Bone marrow smear: 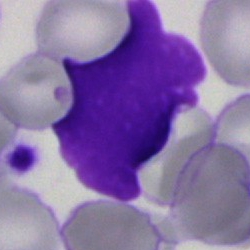
This is an artifact.